250 by 250 pixels. Bone marrow smear
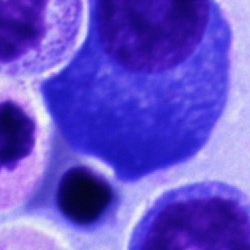Morphological class: plasma cell.